Bone marrow aspirate smear.
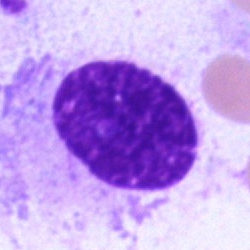
Cell type = artefact.